Bone marrow aspirate smear
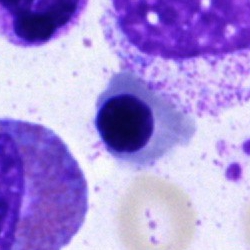
Showing a normoblast.